250×250 · bone marrow smear: 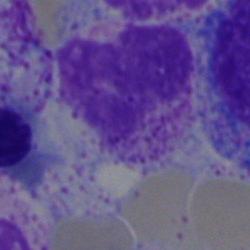

Q: What is the morphological classification of this cell?
A: A metamyelocyte.